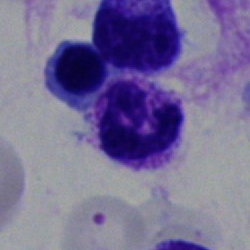 Polymorphonuclear neutrophil.